Bone marrow aspirate smear:
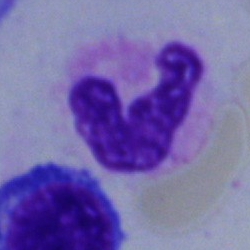Q: What cell is this?
A: A polymorphonuclear neutrophil.